Bone marrow aspirate smear
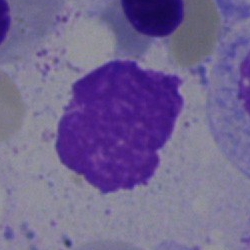 Showing an artefact.